Bone marrow aspirate smear · May-Grünwald-Giemsa stain: 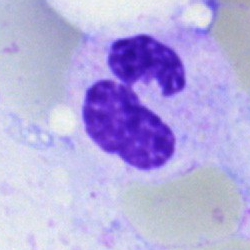

Specimen: bone marrow smear.
Classification: segmented neutrophil.
Lineage: myeloid.